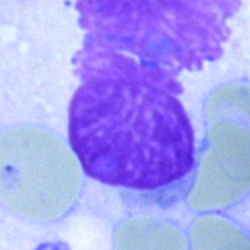 Specimen: bone marrow aspirate smear.
Cell: artifact.